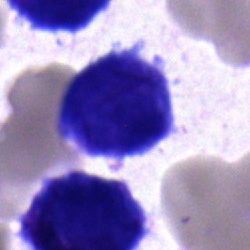

Q: What is shown here?
A: It is a blast.